Bone marrow aspirate smear
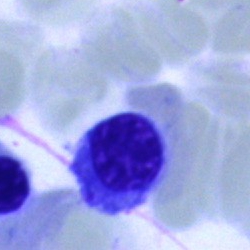
Q: Which cell type is shown here?
A: This is an erythroblast.